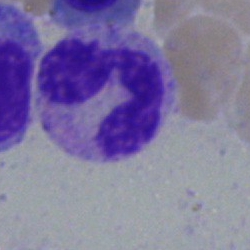 Cell type — neutrophil (segmented).